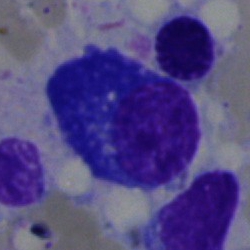

A plasma cell.